Bone marrow aspirate smear: 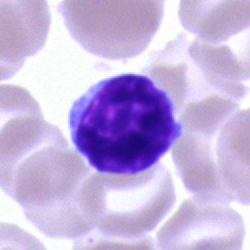 The cell is lymphocyte.